May-Grünwald-Giemsa/Pappenheim stain. Bone marrow aspirate smear. 250×250 px: 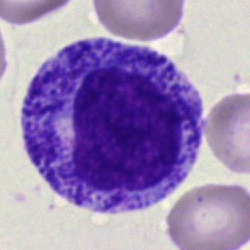Morphology consistent with a myelocyte.